Bone marrow aspirate smear.
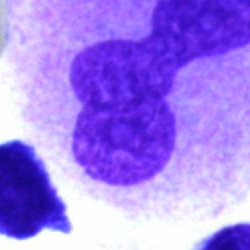 Morphology consistent with an artefact.